Bone marrow aspirate smear — 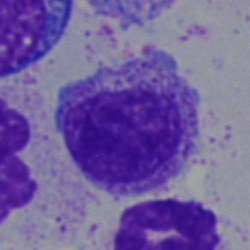 This is a myelocyte.